Bone marrow aspirate smear; single-cell crop — 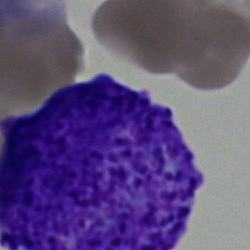Classification: blast.